250×250; bone marrow aspirate smear; 40× objective, oil immersion — 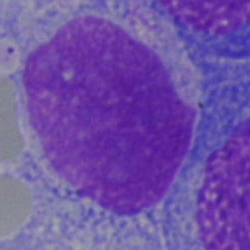

Showing a blast cell.